Bone marrow aspirate smear. MGG-stained. Cropped around one cell
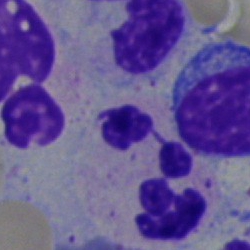 Showing a polymorphonuclear neutrophil.